Bone marrow aspirate smear. May-Grünwald-Giemsa/Pappenheim stain. Image size 250×250.
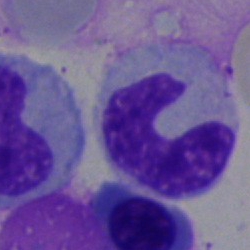 This is a stab cell.